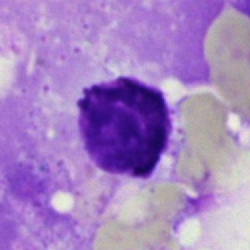
Specimen: bone marrow smear.
Cell type: artifact.